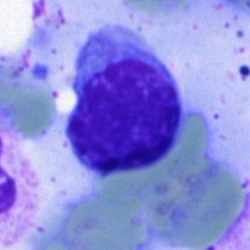 Classification = lymphocyte.